250×250 px. Bone marrow aspirate smear.
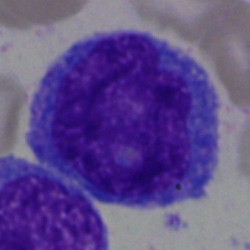{"cell_type": "blast"}